100× oil immersion. Peripheral blood smear
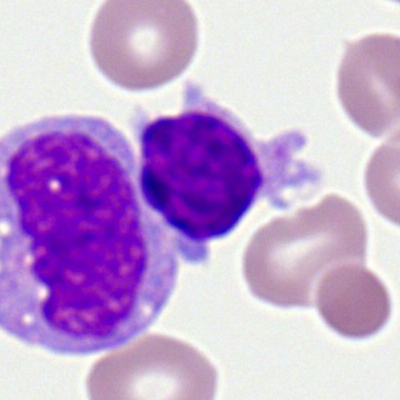Morphology → lymphocyte.